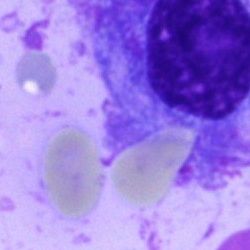
Specimen: bone marrow aspirate smear.
Morphological class: plasma cell.
Lineage: lymphoid.